Bone marrow aspirate smear:
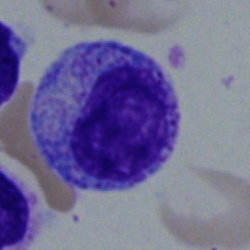Morphology — myelocyte.